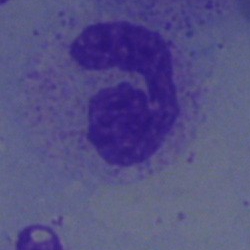A neutrophil (segmented) on a bone marrow smear.